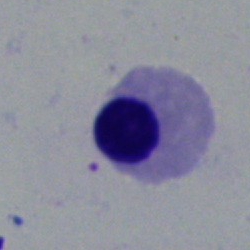

{"cell_type": "nucleated red blood cell", "lineage": "erythroid"}